Bone marrow aspirate smear: 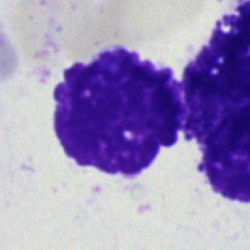
Cell type: artifact.